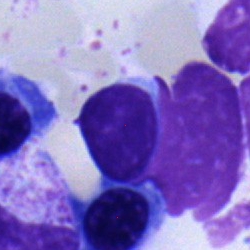
Bone marrow aspirate smear, cell at the center — lymphocyte.